Bone marrow aspirate smear. Single-cell crop: 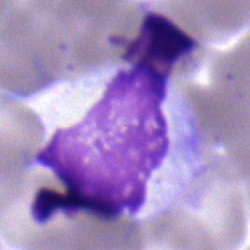
Monocyte.